Bone marrow aspirate smear
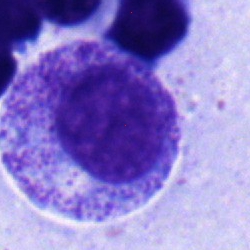This is a myelocyte.